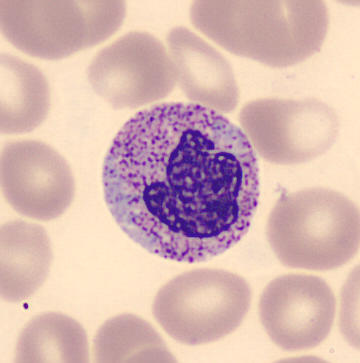 Morphology — metamyelocyte.